Automated cell imaging (CellaVision DM96); single-cell crop; peripheral blood film.
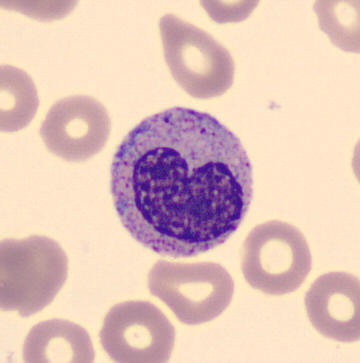 The cell is metamyelocyte.